Bone marrow smear: 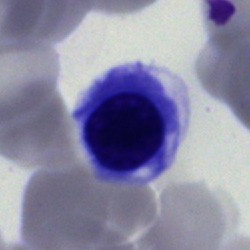
Q: What type of cell is this?
A: A normoblast.